Bone marrow smear: 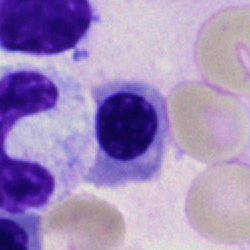

Cell type — normoblast.